Single-cell crop; bone marrow smear: 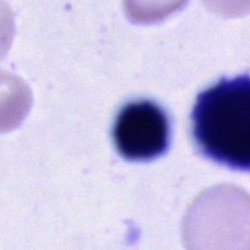Morphological class: unidentifiable cell.